Peripheral blood smear.
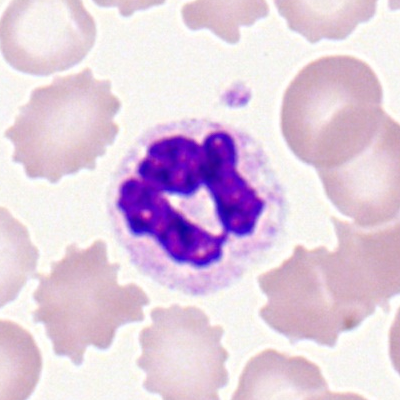 {"cell_type": "segmented neutrophil", "lineage": "myeloid"}